Bone marrow smear · brightfield, 40× oil-immersion objective · 250×250:
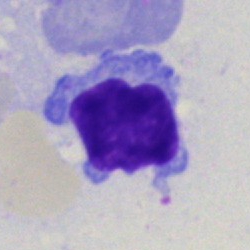{"cell_type": "lymphocyte", "lineage": "lymphoid"}